Bone marrow smear
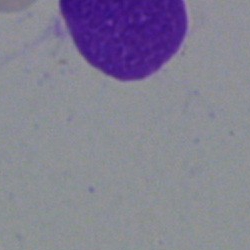

An artifact.